250 by 250 pixels; bone marrow smear — 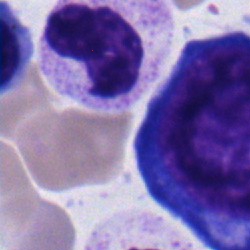 The cell shown is a myelocyte.